Bone marrow aspirate smear.
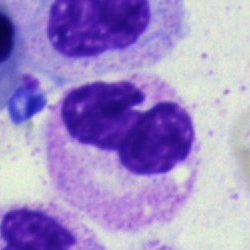

Specimen: bone marrow aspirate smear.
Classification: stab cell.